May-Grünwald-Giemsa/Pappenheim stain. Bone marrow smear. Brightfield, 40× oil-immersion objective
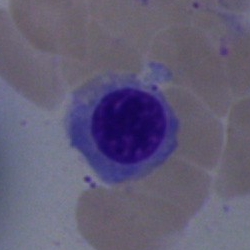Cell at the center identified as a normoblast.